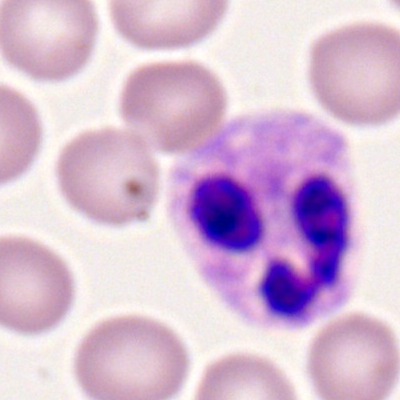
A polymorphonuclear neutrophil on a peripheral blood smear.